Bone marrow aspirate smear. Brightfield microscopy, 40× oil immersion. Single-cell crop
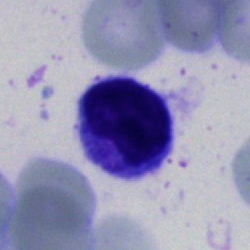

Morphology → lymphocyte.